Bone marrow smear. Image size 250×250.
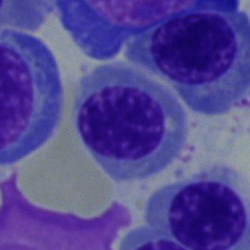Cell type — erythroblast.